Bone marrow smear.
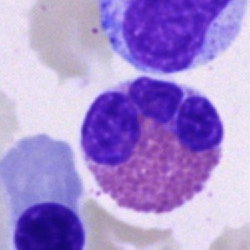

Q: What is shown here?
A: Eosinophil.